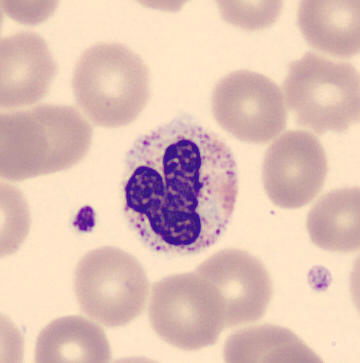 The cell is neutrophil (segmented).
Preparation: Image size 360×363. Peripheral blood smear.